Bone marrow smear; 250×250; May-Grünwald-Giemsa/Pappenheim stain: 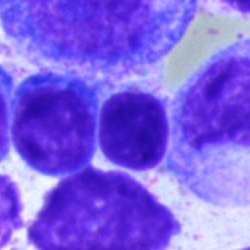Lymphocyte.